Bone marrow smear. Brightfield microscopy, 40× oil immersion: 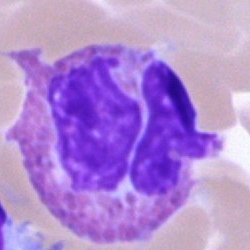 Q: What cell is this?
A: This is an eosinophilic granulocyte.